Brightfield, 40× oil-immersion objective · bone marrow aspirate smear: 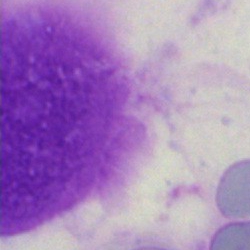

Artefact.